Bone marrow smear.
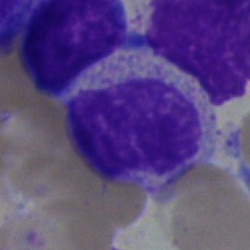 Showing a metamyelocyte.